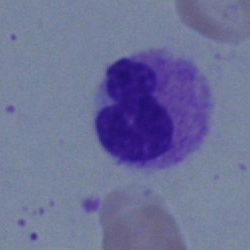This is a neutrophil (band).